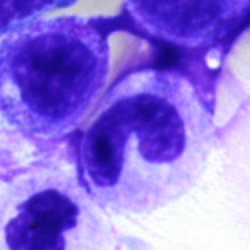
Cell type = neutrophil (band).